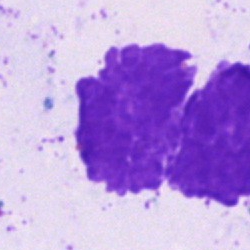An artefact.